Brightfield, 40× oil-immersion objective; bone marrow smear: 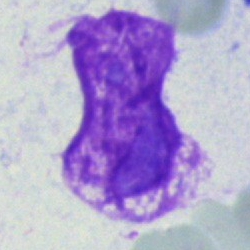
Morphology → artifact.